250×250; bone marrow smear; 40× objective, oil immersion: 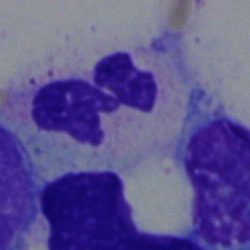

Classification: segmented neutrophil.